Bone marrow smear:
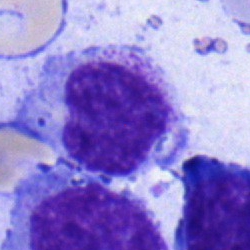
Specimen: bone marrow smear.
Morphological class: myelocyte.
Lineage: myeloid.